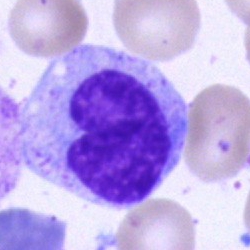Morphology — monocyte.